Pappenheim-stained · cropped around one cell · bone marrow smear:
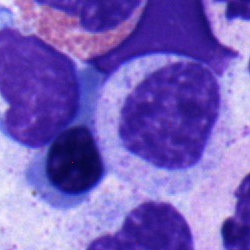
The classification is myelocyte.